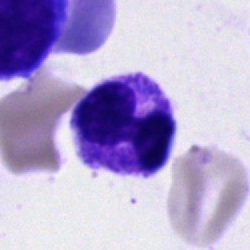
Polymorphonuclear neutrophil.